Peripheral blood film — 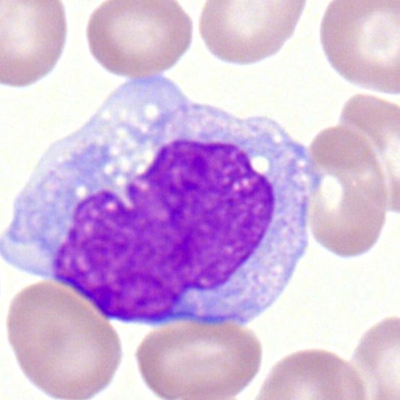

Specimen: peripheral blood film.
Cell type: monocyte.